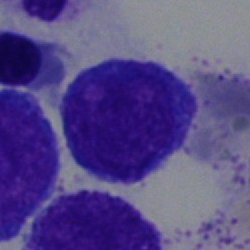Morphological class = lymphocyte.